Bone marrow smear. 250 by 250 pixels.
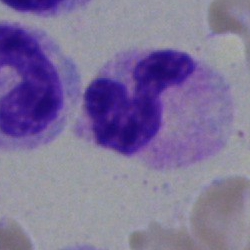The cell shown is a segmented neutrophil.